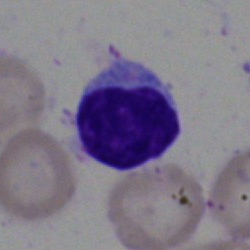 Morphological class: lymphocyte.